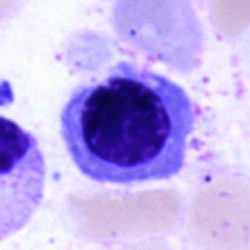
Cell: nucleated red blood cell.